Bone marrow aspirate smear; 40× objective, oil immersion.
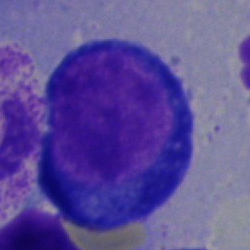Proerythroblast.